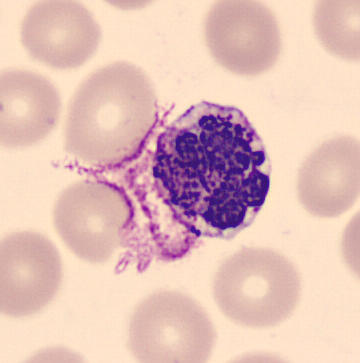

Specimen: peripheral blood smear.
Cell type: basophil.
Lineage: myeloid.